Bone marrow aspirate smear — 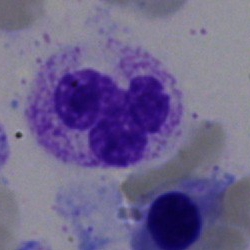Neutrophil (segmented).